Bone marrow aspirate smear:
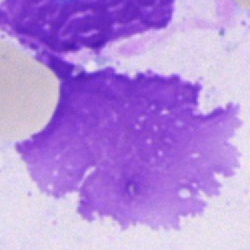Showing an artefact.